Bone marrow smear: 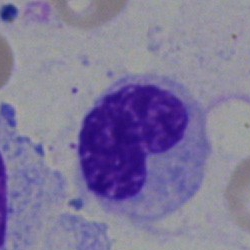

A stab cell.